May-Grünwald-Giemsa stain · bone marrow smear.
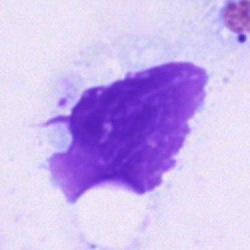 Impression — artefact.